Brightfield, 40× oil-immersion objective · bone marrow smear · Pappenheim-stained:
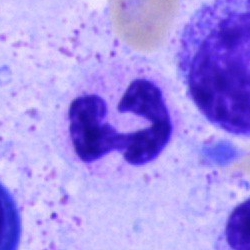

Q: What type of cell is this?
A: It is a neutrophil (segmented).